Bone marrow smear:
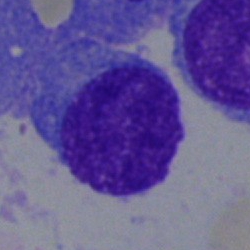Impression — plasma cell.